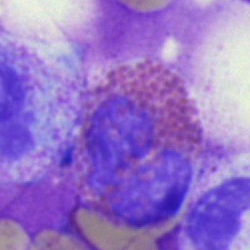 Q: What type of cell is this?
A: This is an eosinophilic granulocyte.